Bone marrow aspirate smear: 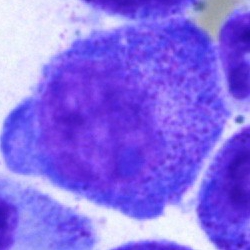
Showing a promyelocyte.